Bone marrow aspirate smear; 250 by 250 pixels.
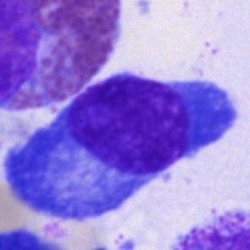Cell — plasmacyte.